Bone marrow smear
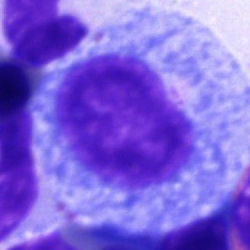
The cell type is progranulocyte.